May-Grünwald-Giemsa/Pappenheim stain · bone marrow aspirate smear: 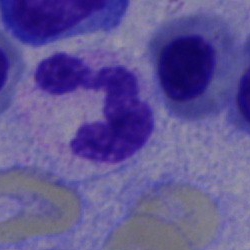The cell shown is a segmented neutrophil.